Bone marrow aspirate smear — 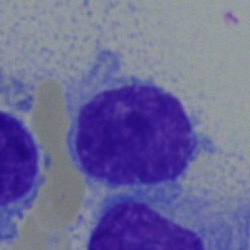

The morphological class is lymphocyte.